May-Grünwald-Giemsa/Pappenheim stain. Bone marrow smear:
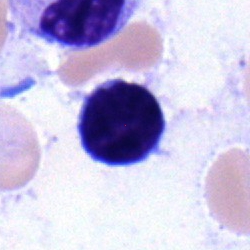

Q: What type of cell is this?
A: This is a lymphocyte.